Bone marrow smear: 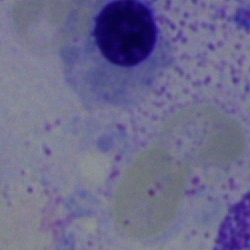Morphology consistent with a nucleated red blood cell.